Bone marrow aspirate smear — 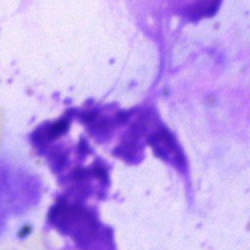Morphological class = artifact.